Bone marrow smear: 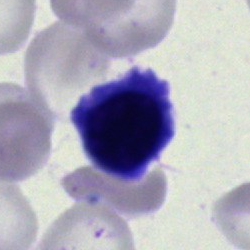 The classification is nucleated red blood cell.